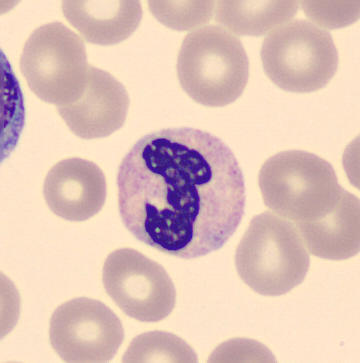
Peripheral blood film.

Classification — band-form neutrophil.